Bone marrow aspirate smear:
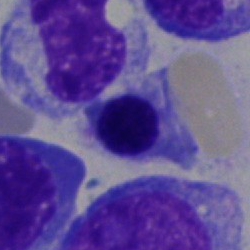

Impression — nucleated red cell.